Brightfield microscopy, 40× oil immersion. Bone marrow smear: 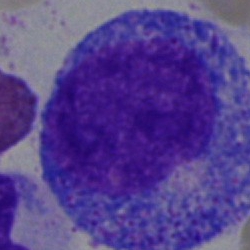
Impression — promyelocyte.